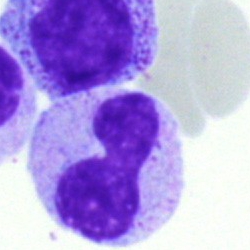
Cell: band-form neutrophil.